Bone marrow aspirate smear:
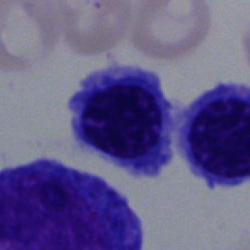

Specimen: bone marrow aspirate smear.
Cell type: nucleated red cell.
Lineage: erythroid.